Bone marrow aspirate smear; 40× objective, oil immersion; single-cell crop.
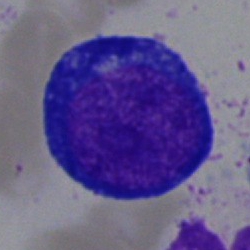
Q: Identify the cell.
A: It is a nucleated red blood cell.